Bone marrow aspirate smear · May-Grünwald-Giemsa stain.
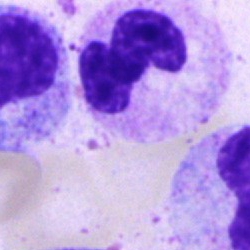

Q: Which cell type is shown here?
A: This is a segmented neutrophil.